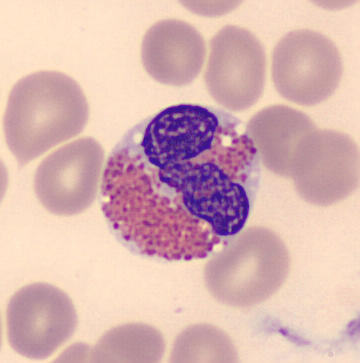

Q: What is this?
A: Eosinophilic granulocyte.